Image size 250×250; brightfield microscopy, 40× oil immersion; bone marrow aspirate smear.
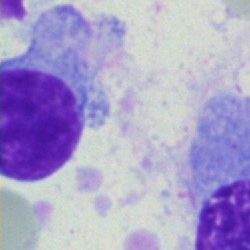
Showing a plasma cell.